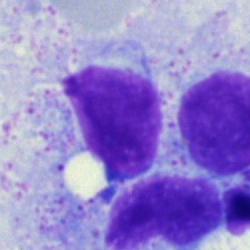
Specimen: bone marrow smear.
Cell: lymphocyte.
Lineage: lymphoid.